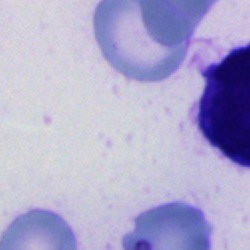Morphological class: artefact.